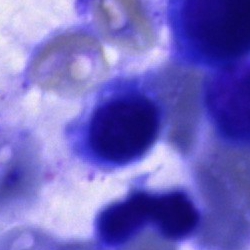
Classification: artefact.